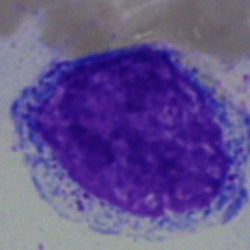Classification = myelocyte.